Brightfield microscopy, 40× oil immersion; bone marrow aspirate smear; Pappenheim-stained
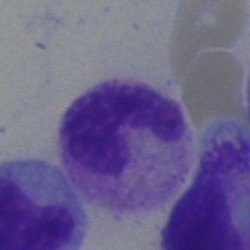

A band neutrophil.